40× oil immersion; bone marrow smear; May-Grünwald-Giemsa/Pappenheim stain — 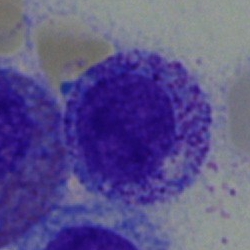
Morphology consistent with a myelocyte.